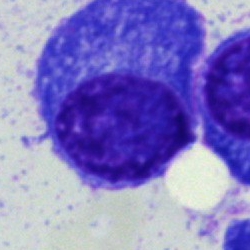Morphological class — plasmacyte.